MGG-stained. Bone marrow aspirate smear: 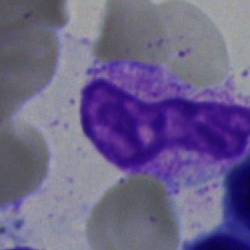Morphology consistent with an artifact.